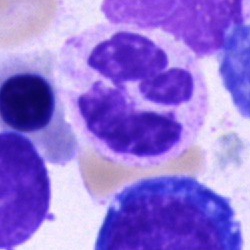

Impression → polymorphonuclear neutrophil.